Bone marrow smear
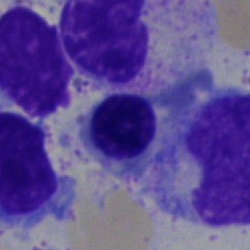Specimen: bone marrow aspirate smear.
Cell: erythroblast.